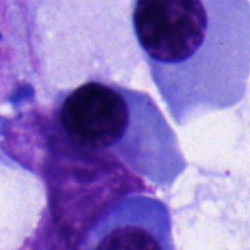

A nucleated red blood cell.